Bone marrow aspirate smear — 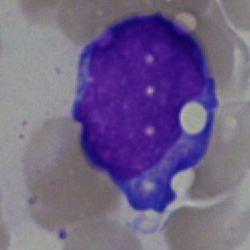Showing a blast cell.